Bone marrow aspirate smear
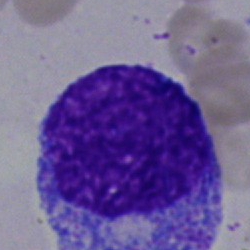Specimen: bone marrow smear.
Classification: promyelocyte.